Bone marrow smear — 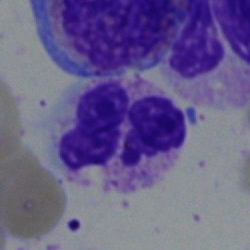 {"cell_type": "neutrophil (segmented)", "lineage": "myeloid"}